Field centered on one cell · bone marrow aspirate smear · 40× objective, oil immersion
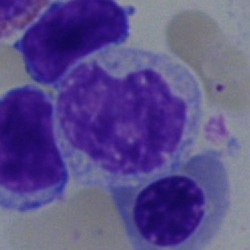 Q: What cell is this?
A: Nucleated red cell.